Bone marrow aspirate smear.
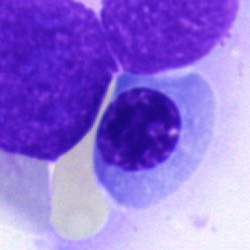 This is a nucleated red blood cell.